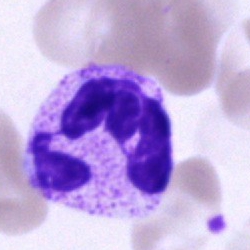

The cell shown is a segmented neutrophil.